Bone marrow smear; cell of interest centered in the field; Pappenheim-stained:
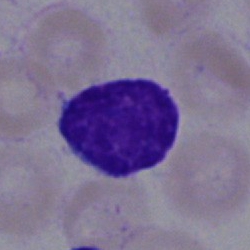
Morphology — lymphocyte.